Single-cell crop. Bone marrow smear. 40× objective, oil immersion.
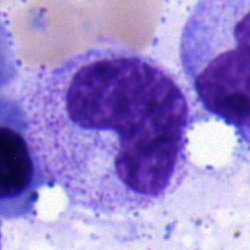
The cell shown is a metamyelocyte.